Brightfield, 40× oil-immersion objective. Image size 250×250. Bone marrow aspirate smear.
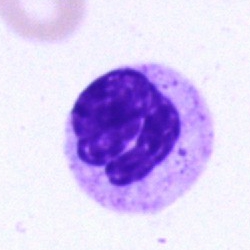
A neutrophil (segmented).